Bone marrow aspirate smear.
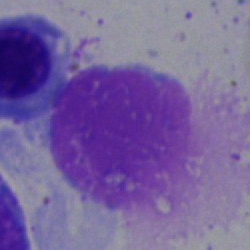Classification — artifact.